Bone marrow smear — 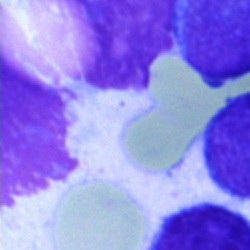
Q: What is shown here?
A: An artifact.